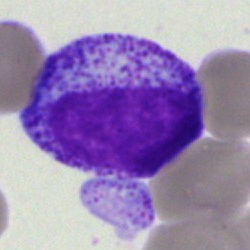

Specimen: bone marrow aspirate smear.
Morphological class: myelocyte.
Lineage: myeloid.